Cell of interest centered in the field. Bone marrow smear:
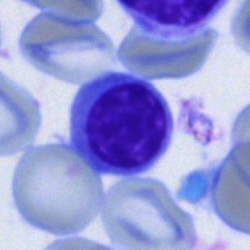
Cell: lymphocyte.